Bone marrow smear · field centered on one cell · MGG-stained
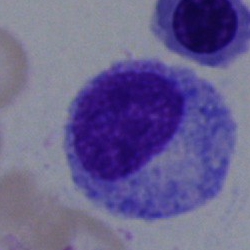 Specimen: bone marrow smear.
Classification: promyelocyte.
Lineage: myeloid.